Bone marrow aspirate smear — 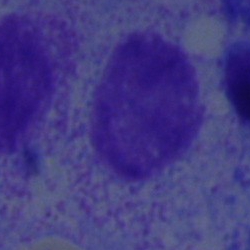

The classification is myelocyte.